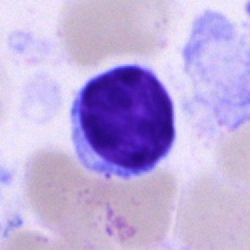Specimen: bone marrow smear.
Morphological class: lymphocyte.